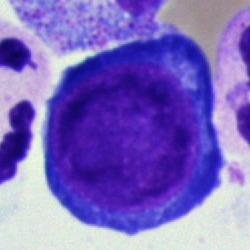Q: What is the morphological classification of this cell?
A: A proerythroblast.